Bone marrow smear:
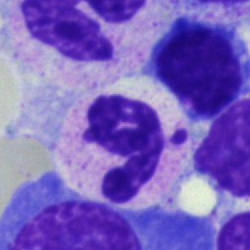
This is a polymorphonuclear neutrophil.